Bone marrow aspirate smear:
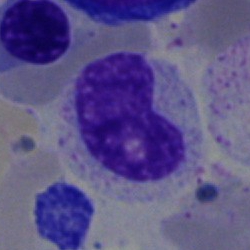 Cell type = metamyelocyte.